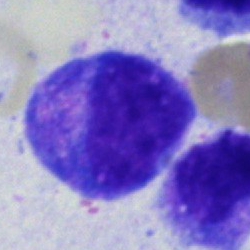
Cell type — promyelocyte.